Bone marrow smear: 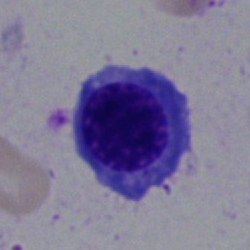 Morphology → normoblast.